Field centered on one cell; bone marrow aspirate smear:
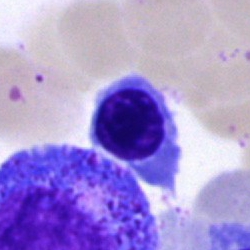 Specimen: bone marrow aspirate smear.
Morphological class: erythroblast.
Lineage: erythroid.